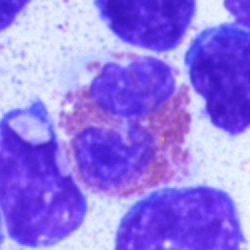
Bone marrow aspirate smear, cell at the center — eosinophilic granulocyte.